Bone marrow aspirate smear
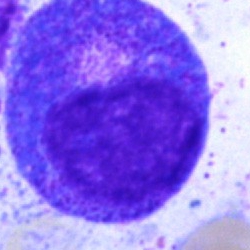Morphological class = promyelocyte.